Bone marrow aspirate smear
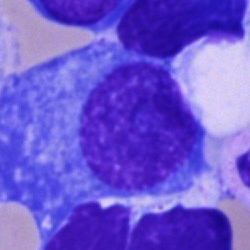A plasma cell.